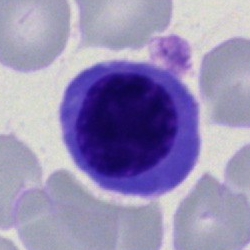Morphology consistent with a normoblast.